Bone marrow smear — 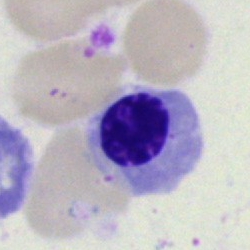Q: Identify the cell.
A: Nucleated red cell.